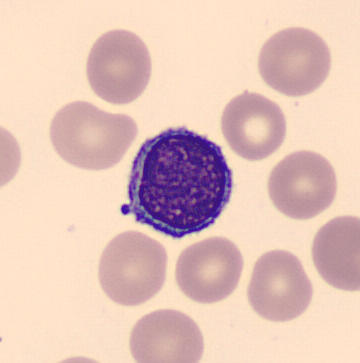Specimen: peripheral blood smear.
Classification: lymphocyte.
Lineage: lymphoid.